Bone marrow smear
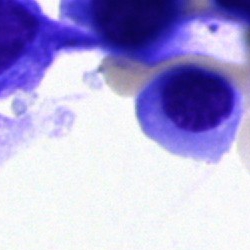
This is a nucleated red cell.